Bone marrow smear.
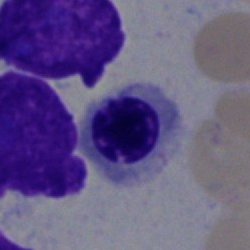 Cell — erythroblast.